Bone marrow aspirate smear: 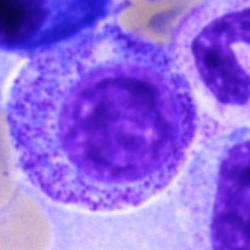
Classification — myelocyte.